Bone marrow smear. MGG-stained: 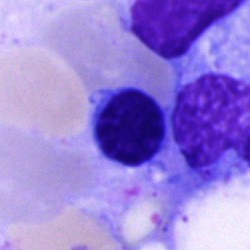
Normoblast.